MGG-stained · bone marrow aspirate smear · cell of interest centered in the field — 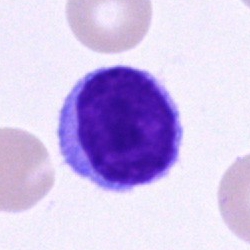Showing a lymphocyte.